Cropped around one cell. Bone marrow aspirate smear
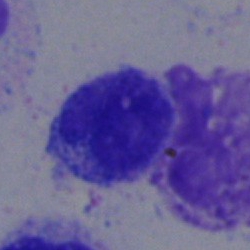
{"cell_type": "lymphocyte"}